Bone marrow smear:
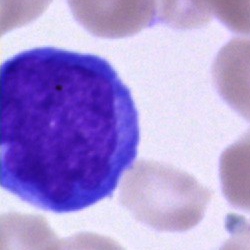

{"cell_type": "blast"}